Bone marrow aspirate smear
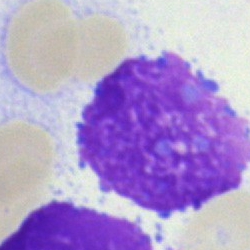
Cell at the center identified as an artefact.